Peripheral blood film; 400 by 400 pixels — 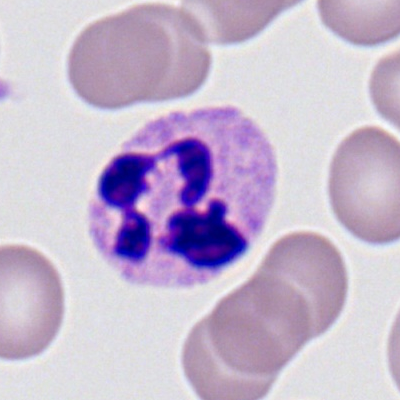 Q: What cell is this?
A: A segmented neutrophil.